Bone marrow smear · 40× objective, oil immersion
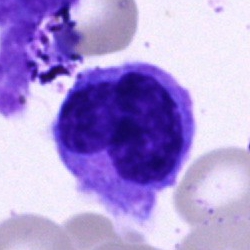

Monocyte.